Bone marrow smear; May-Grünwald-Giemsa/Pappenheim stain.
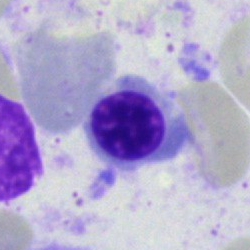
Q: What is the morphological classification of this cell?
A: This is an erythroblast.